Bone marrow smear:
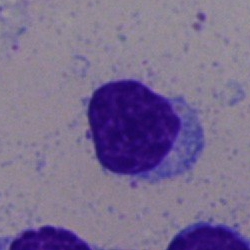 Q: What is shown here?
A: A lymphocyte.